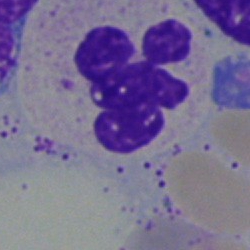

The cell is polymorphonuclear neutrophil.